Bone marrow smear — 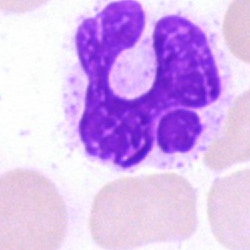{"cell_type": "artifact"}